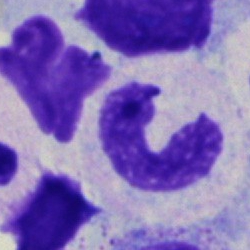 Cell type: stab cell.